Bone marrow aspirate smear:
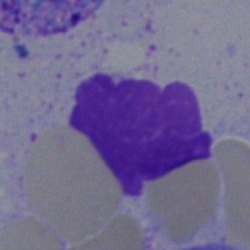
Cell at the center identified as an artifact.